May-Grünwald-Giemsa/Pappenheim stain. 250×250. Bone marrow smear: 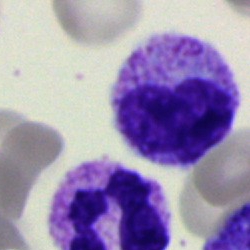
The cell type is metamyelocyte.